Bone marrow aspirate smear; field centered on one cell.
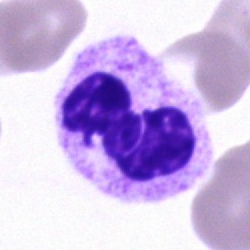

Neutrophil (segmented).